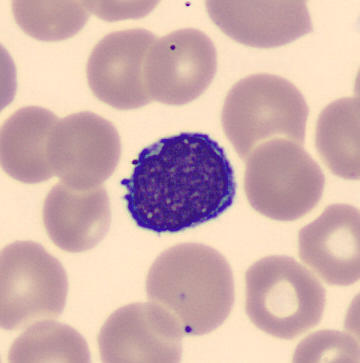 Cell type: lymphocyte.